Single-cell crop. 250 by 250 pixels. Bone marrow aspirate smear — 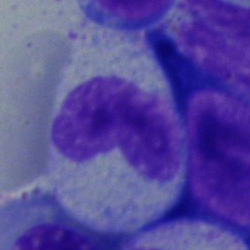

A band-form neutrophil.